Cropped around one cell; peripheral blood smear; image size 400×400
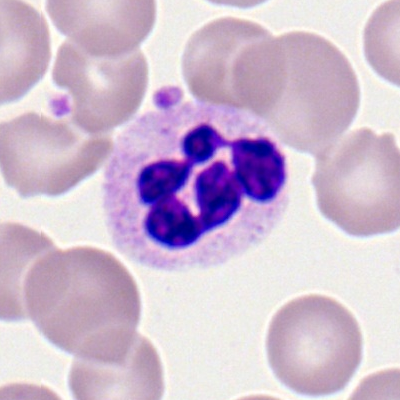
Impression — neutrophil (segmented).